Bone marrow aspirate smear.
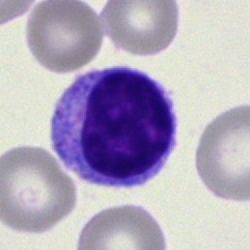
Showing a lymphocyte.